May-Grünwald-Giemsa/Pappenheim stain; bone marrow aspirate smear; cropped around one cell — 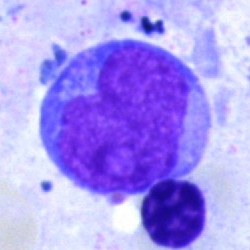

Morphology — blast.